Peripheral blood smear — 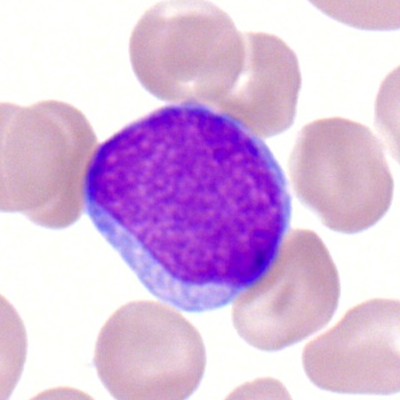Impression → myeloblast.